May-Grünwald-Giemsa stain · bone marrow aspirate smear · image size 250×250 — 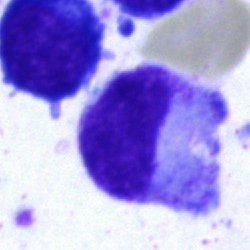 Classification = metamyelocyte.